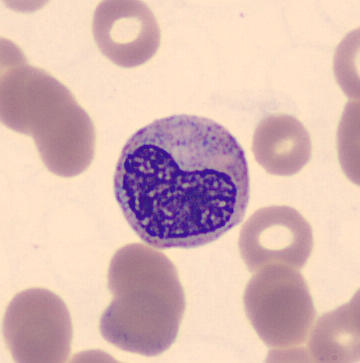Classification = metamyelocyte.
May-Grünwald-Giemsa-stained. Peripheral blood film.